Bone marrow aspirate smear: 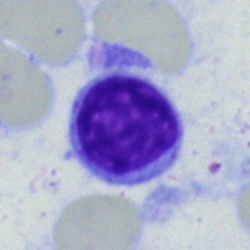
Morphological class: lymphocyte.